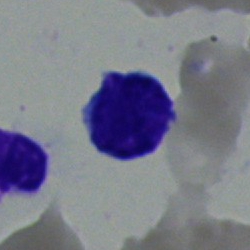Impression → lymphocyte.